Bone marrow smear
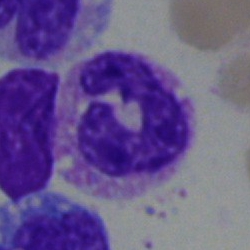

Morphology consistent with a stab cell.